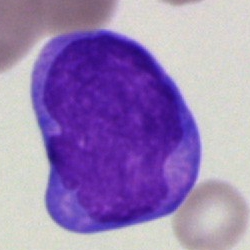 Bone marrow smear showing a blast cell.